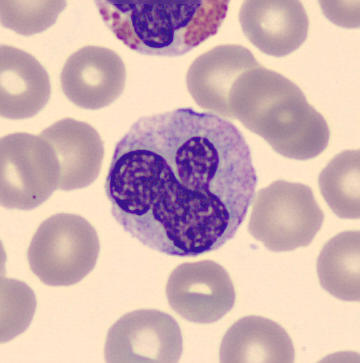
Preparation: Peripheral blood smear. May Grünwald-Giemsa stain. Q: What is the morphological classification of this cell?
A: A monocyte.